Bone marrow smear. Single-cell crop. May-Grünwald-Giemsa/Pappenheim stain: 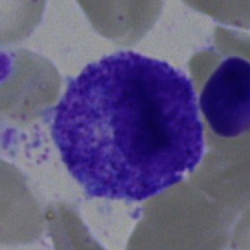

Q: What is the morphological classification of this cell?
A: This is a progranulocyte.